Peripheral blood film; MGG-stained; automated cell imaging (CellaVision DM96)
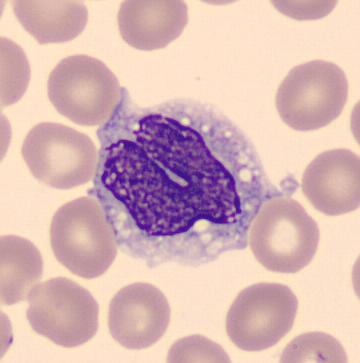

A monocyte.